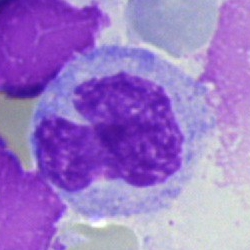 {"cell_type": "monocyte"}